40× oil immersion. Bone marrow smear. May-Grünwald-Giemsa stain: 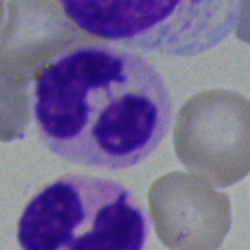 Impression — segmented neutrophil.